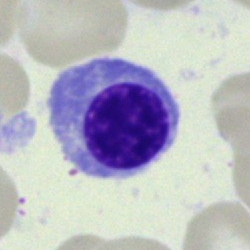 Cell type: nucleated red blood cell.